Bone marrow aspirate smear: 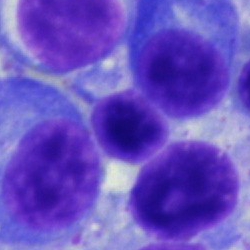{"cell_type": "artifact"}